Bone marrow aspirate smear: 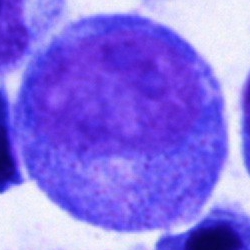 A promyelocyte.